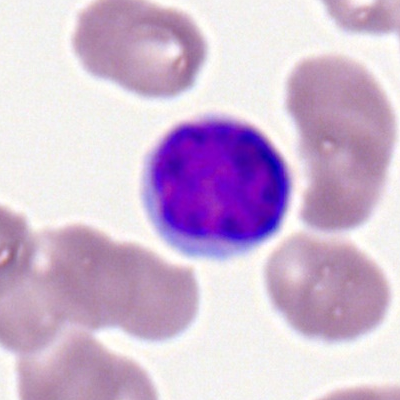

Cell: lymphocyte.